Bone marrow aspirate smear: 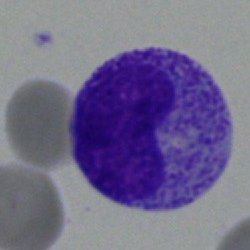

Classification — metamyelocyte.